Bone marrow smear.
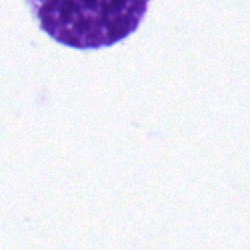Morphology → metamyelocyte.